Bone marrow aspirate smear; brightfield, 40× oil-immersion objective
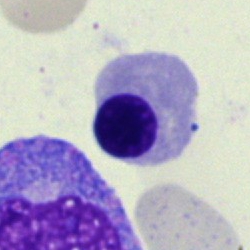Morphology consistent with a nucleated red blood cell.